Bone marrow aspirate smear
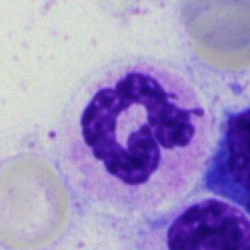 Q: What is shown here?
A: This is a neutrophil (segmented).